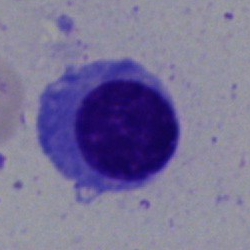Cell type = normoblast.